Bone marrow smear; 250×250; Pappenheim-stained — 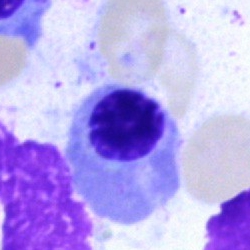Specimen: bone marrow aspirate smear.
Classification: normoblast.